Bone marrow aspirate smear.
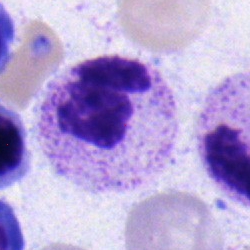
Morphological class — segmented neutrophil.